Bone marrow aspirate smear:
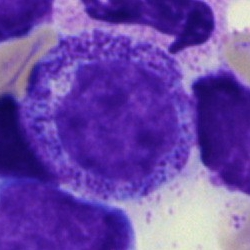 Q: What type of cell is this?
A: Myelocyte.